MGG-stained. Bone marrow aspirate smear. 40× objective, oil immersion.
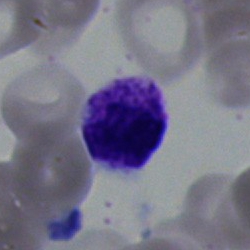 Cell at the center identified as a neutrophil (segmented).